Bone marrow smear:
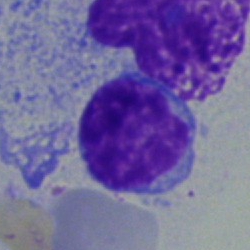
Lymphocyte.